40× objective, oil immersion. 250 by 250 pixels. Bone marrow smear: 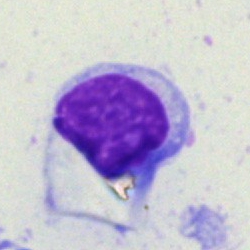
Specimen: bone marrow aspirate smear.
Classification: lymphocyte.
Lineage: lymphoid.